Bone marrow aspirate smear:
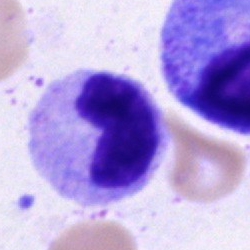

Q: What is shown here?
A: It is a metamyelocyte.